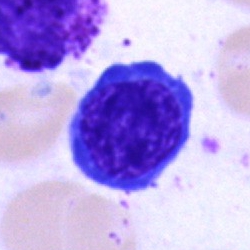

Nucleated red blood cell.